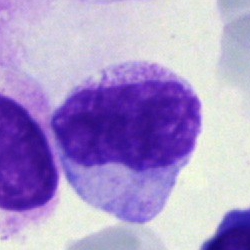

{"cell_type": "metamyelocyte", "lineage": "myeloid"}